Peripheral blood smear — 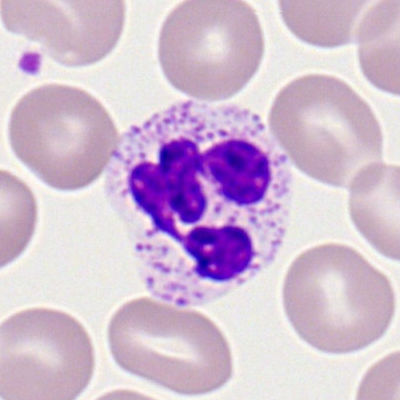

{"cell_type": "polymorphonuclear neutrophil"}